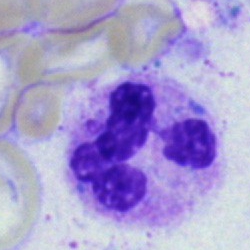
Q: Which cell type is shown here?
A: A neutrophil (segmented).